Peripheral blood smear:
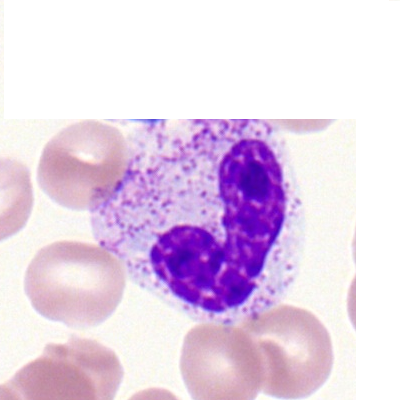

Specimen: peripheral blood smear.
Classification: band-form neutrophil.
Lineage: myeloid.